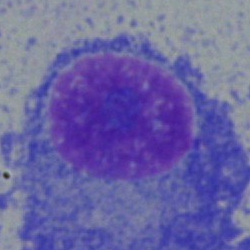

Cell type — plasmacyte.